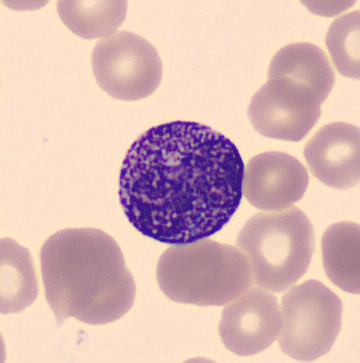Single-cell crop. Specimen: peripheral blood smear.
Cell type: myelocyte.